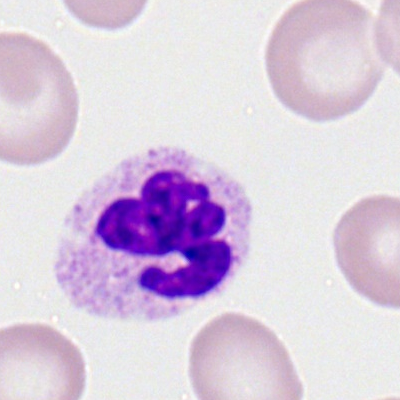

{"cell_type": "neutrophil (segmented)", "lineage": "myeloid"}